May-Grünwald-Giemsa stain. Bone marrow smear.
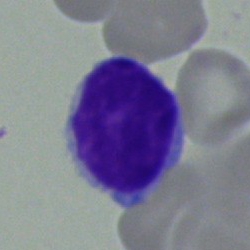
Q: What type of cell is this?
A: This is a lymphocyte.